Bone marrow smear:
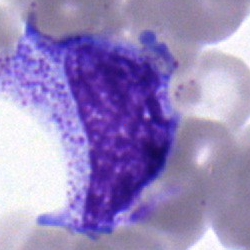
The cell shown is a progranulocyte.